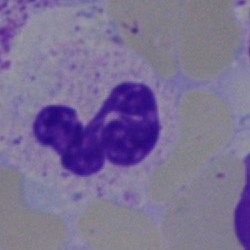 The morphological class is polymorphonuclear neutrophil.